Bone marrow smear.
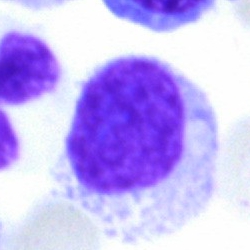This is an artefact.